Single-cell crop. Bone marrow smear. Pappenheim-stained
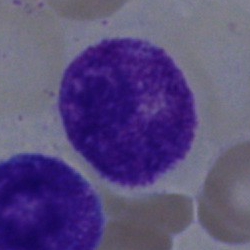
Q: What type of cell is this?
A: This is a metamyelocyte.